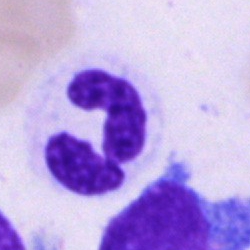 Cell type: neutrophil (segmented).